250×250 px · bone marrow aspirate smear:
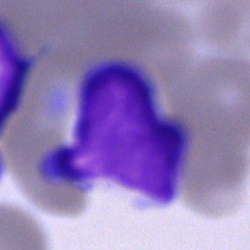
Cell at the center identified as a lymphocyte.